Bone marrow aspirate smear · MGG-stained · brightfield, 40× oil-immersion objective.
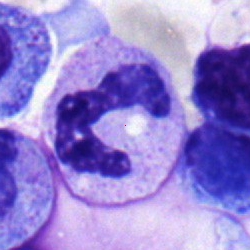

Specimen: bone marrow aspirate smear.
Morphological class: neutrophil (segmented).